Bone marrow aspirate smear.
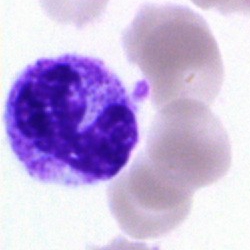Specimen: bone marrow aspirate smear.
Cell type: neutrophil (segmented).